May-Grünwald-Giemsa stain · bone marrow smear — 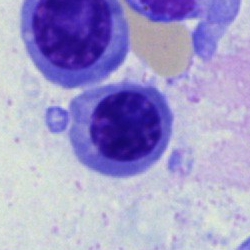
Cell type = nucleated red blood cell.